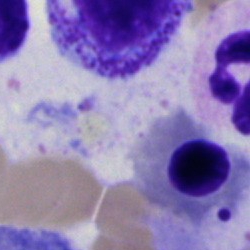

Q: Identify the cell.
A: This is a basophilic granulocyte.